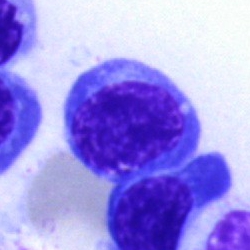

Morphological class: erythroblast.